Bone marrow smear · 250 by 250 pixels · brightfield, 40× oil-immersion objective: 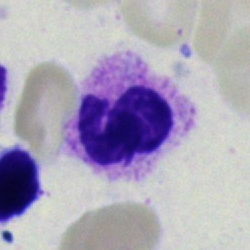
Q: What cell is this?
A: It is a segmented neutrophil.